Pappenheim-stained; bone marrow smear: 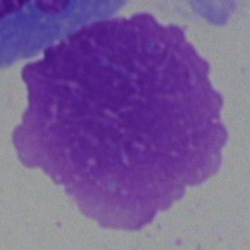Morphology — artefact.